Peripheral blood smear · 400 by 400 pixels: 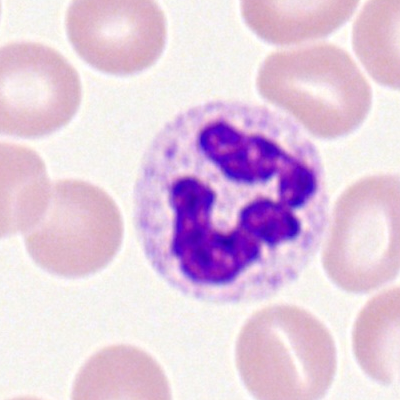
Cell at the center identified as a neutrophil (segmented).